Bone marrow smear; 40× objective, oil immersion; single-cell crop:
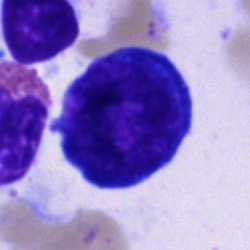
Cell: pronormoblast.